40× oil immersion. Bone marrow smear: 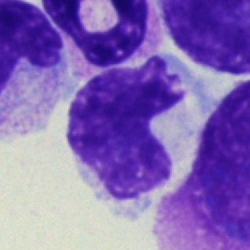 Cell — lymphocyte.